Bone marrow aspirate smear:
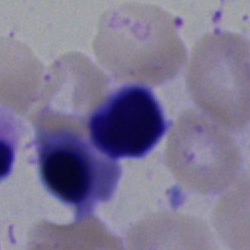Morphology consistent with a nucleated red blood cell.